Bone marrow aspirate smear.
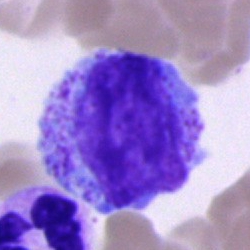Impression — progranulocyte.